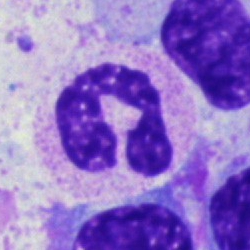 The morphological class is segmented neutrophil.